Bone marrow aspirate smear — 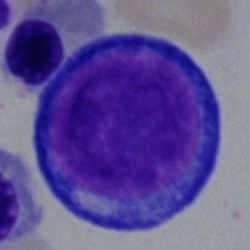
Specimen: bone marrow aspirate smear.
Morphological class: pronormoblast.
Lineage: erythroid.